Pappenheim-stained; bone marrow aspirate smear.
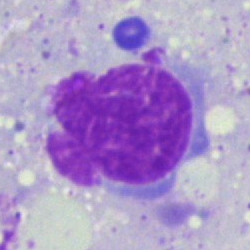

Cell: artifact.